Bone marrow aspirate smear — 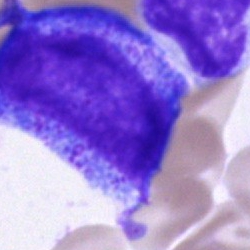 The cell type is progranulocyte.